Bone marrow smear
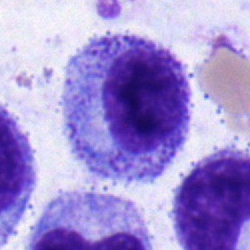
Morphology → myelocyte.